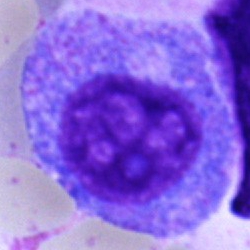
Showing a promyelocyte.